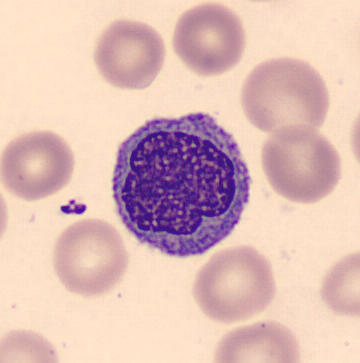 Showing a monocyte. Acquisition: Peripheral blood smear · CellaVision DM96 digital cell image.